Bone marrow aspirate smear — 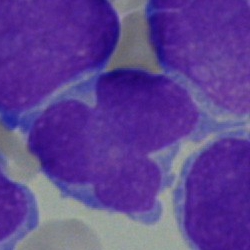The classification is blast cell.